Bone marrow smear — 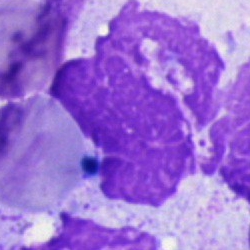

This is an artefact.